Pappenheim-stained. Bone marrow aspirate smear
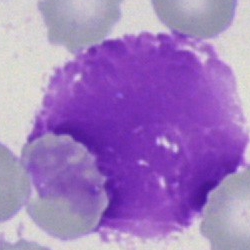
Morphological class: artefact.